Peripheral blood smear.
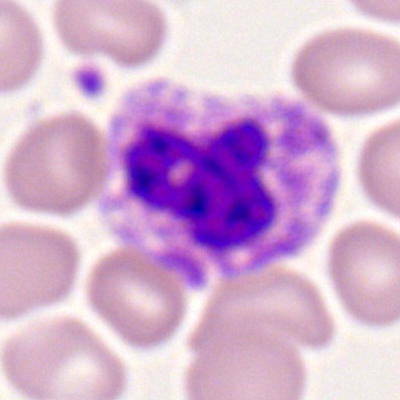 Cell type — neutrophil (segmented).